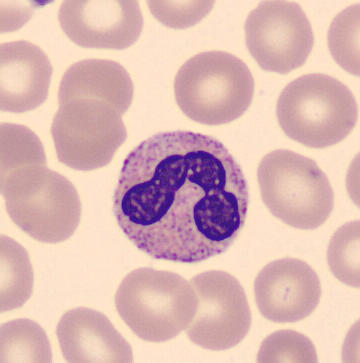 The cell type is band-form neutrophil.
Image: Peripheral blood smear; 360 by 363 pixels.